250×250 px · bone marrow aspirate smear · 40× objective, oil immersion: 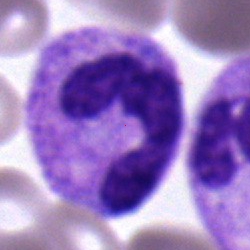 {"cell_type": "segmented neutrophil", "lineage": "myeloid"}